250×250 px. Bone marrow aspirate smear. Field centered on one cell: 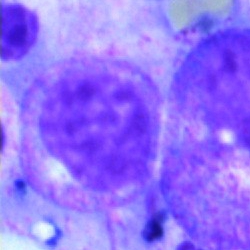Cell = myelocyte.